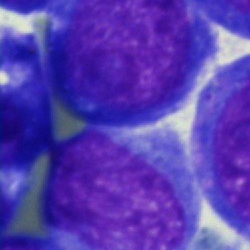

Cell = blast.